Bone marrow aspirate smear — 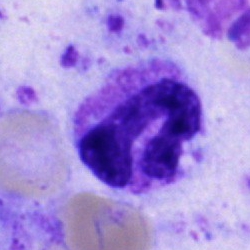 Specimen: bone marrow aspirate smear.
Morphological class: stab cell.
Lineage: myeloid.